Bone marrow aspirate smear
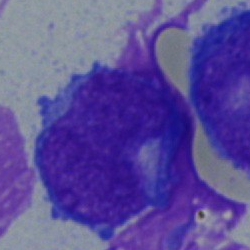
{"cell_type": "blast"}